Bone marrow smear; 40× oil immersion — 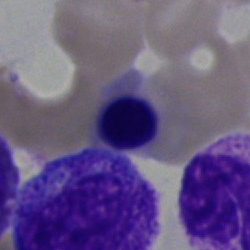

Q: Identify the cell.
A: A nucleated red cell.